Bone marrow smear:
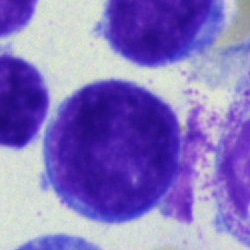Blast.